Bone marrow aspirate smear:
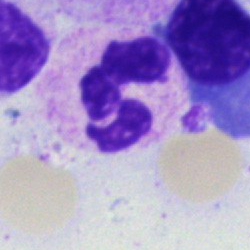
Cell type: segmented neutrophil.